Peripheral blood film.
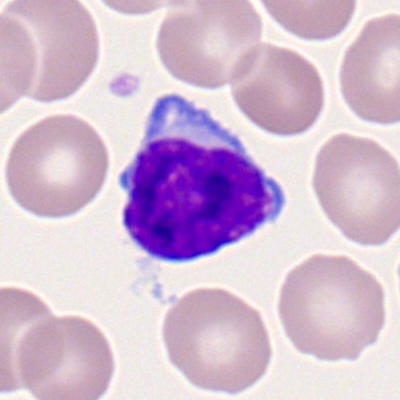
Q: What is the morphological classification of this cell?
A: It is a typical lymphocyte.